MGG-stained. 250×250. Bone marrow aspirate smear
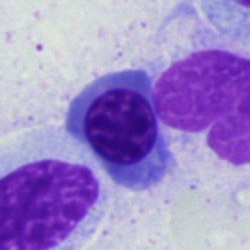A nucleated red blood cell.